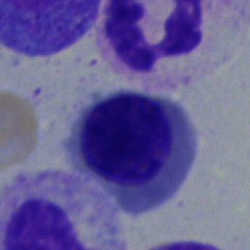
Q: Identify the cell.
A: A normoblast.